250×250; bone marrow aspirate smear:
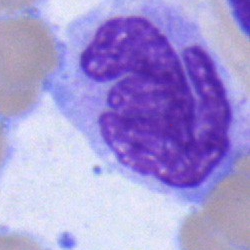
Cell at the center identified as a monocyte.